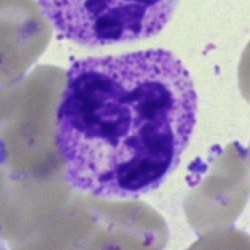 The cell type is polymorphonuclear neutrophil.